Romanowsky-stained · peripheral blood film
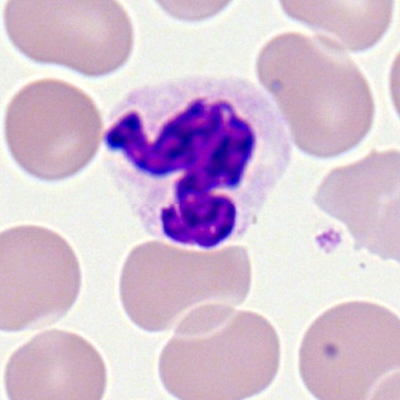Specimen: peripheral blood smear.
Classification: segmented neutrophil.
Lineage: myeloid.